Bone marrow smear — 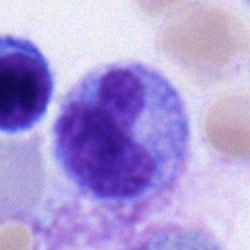 Q: What type of cell is this?
A: This is a proerythroblast.